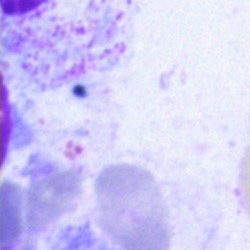Q: What is shown here?
A: An artifact.